Bone marrow smear; brightfield, 40× oil-immersion objective: 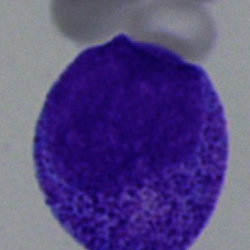
Cell: progranulocyte.